Bone marrow aspirate smear — 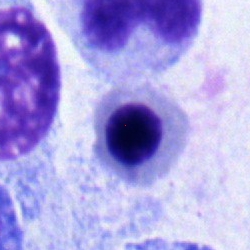

Morphology consistent with an erythroblast.